250 by 250 pixels; 40× objective, oil immersion; bone marrow smear.
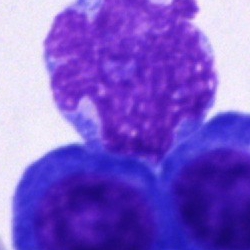

Classification — artefact.